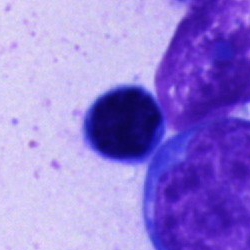
An artifact.